250×250 · MGG-stained · bone marrow smear — 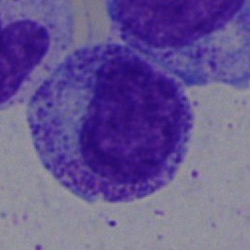

The cell shown is a myelocyte.